Bone marrow aspirate smear.
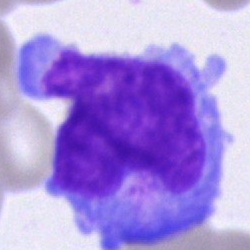
Cell at the center identified as a blast.